Bone marrow smear — 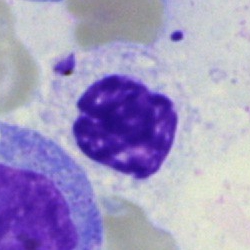

This is an artefact.